250 by 250 pixels. Bone marrow aspirate smear — 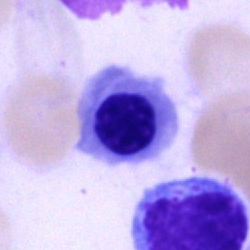
A normoblast.